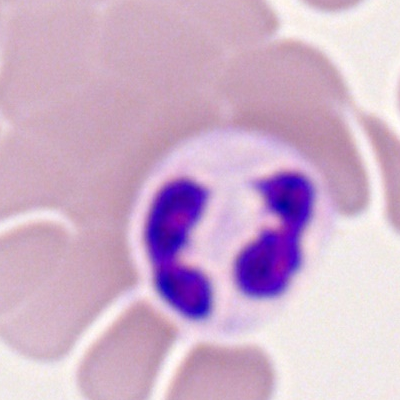

Peripheral blood film, cell at the center — polymorphonuclear neutrophil.